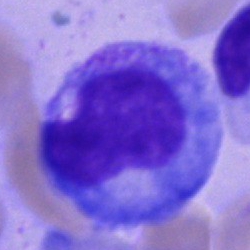
Q: Identify the cell.
A: This is a promyelocyte.